Bone marrow smear
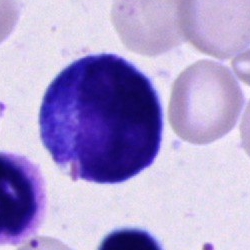

{"cell_type": "artifact"}